Bone marrow smear.
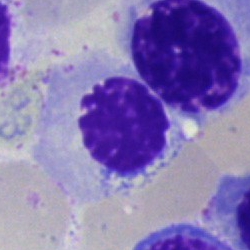

This is a nucleated red cell.